Bone marrow aspirate smear
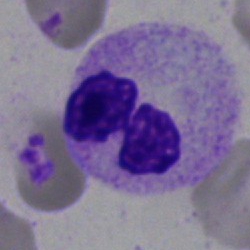
Impression — neutrophil (segmented).